Bone marrow aspirate smear — 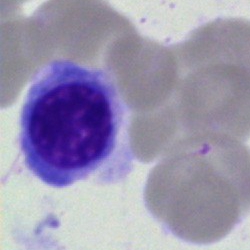
Morphological class = nucleated red blood cell.